Bone marrow aspirate smear · image size 250×250: 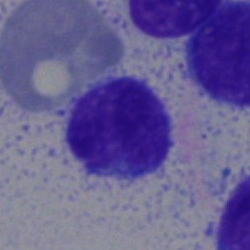

The morphological class is lymphocyte.